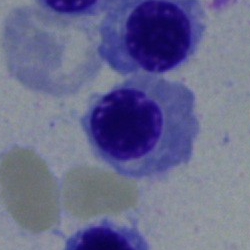 A normoblast on a bone marrow smear.